Bone marrow smear: 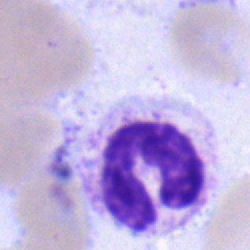 Impression — neutrophil (band).